Peripheral blood film: 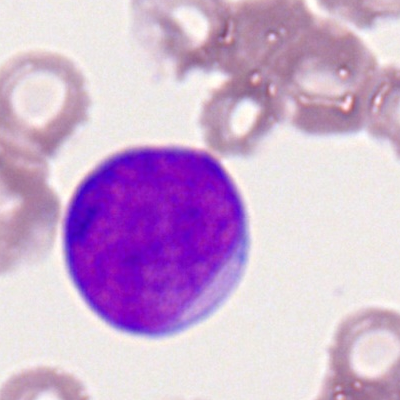
Showing a myeloid blast.